Peripheral blood smear · Romanowsky stain
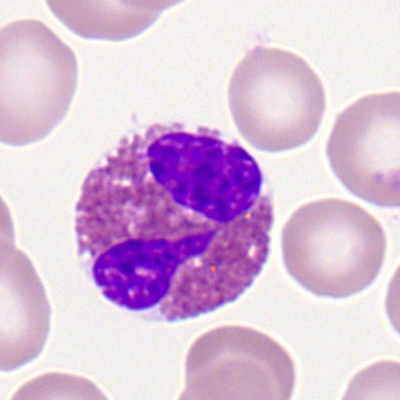
Morphological class: eosinophilic granulocyte.